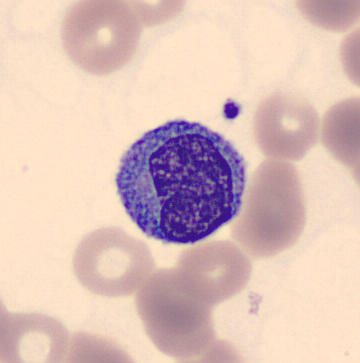This is a monocyte. Peripheral blood smear.